Peripheral blood smear. 400×400 — 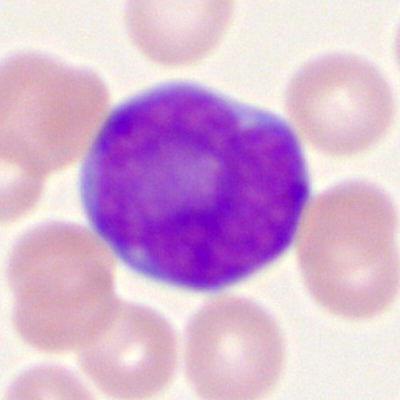 Morphology — myeloid blast.